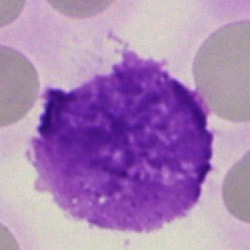Specimen: bone marrow smear.
Morphological class: artefact.